Bone marrow smear; brightfield, 40× oil-immersion objective: 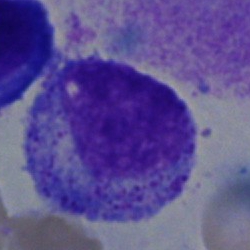 Specimen: bone marrow aspirate smear.
Morphological class: promyelocyte.
Lineage: myeloid.